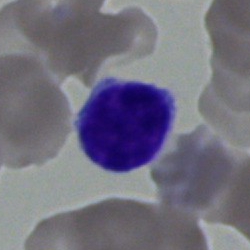
Lymphocyte.